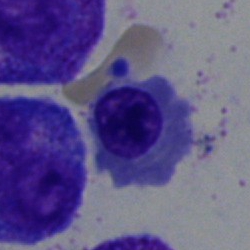
Morphology → normoblast.